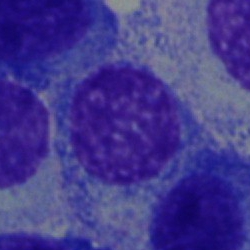 Q: What is shown here?
A: A plasma cell.